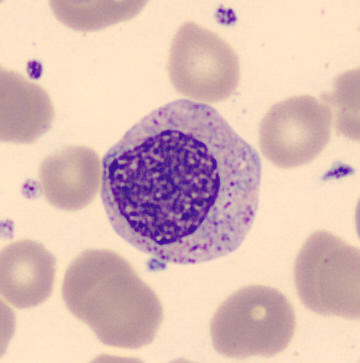

Cell type — myelocyte.

Preparation: Peripheral blood smear.